Bone marrow smear · 250×250: 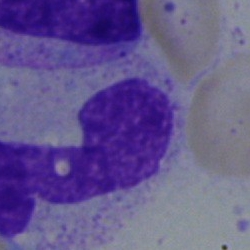
Q: What type of cell is this?
A: It is a neutrophil (band).